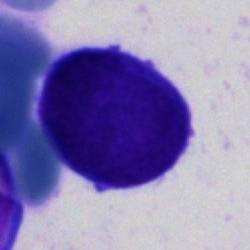Q: Identify the cell.
A: It is a blast cell.